40× oil immersion. Bone marrow smear: 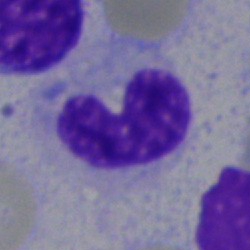

Q: Which cell type is shown here?
A: This is a neutrophil (band).